Bone marrow smear: 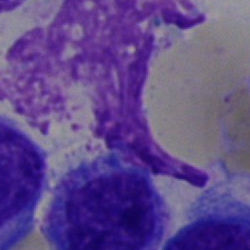

Cell at the center identified as an artifact.